Bone marrow aspirate smear.
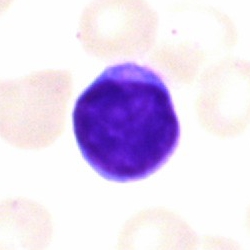

Morphology consistent with a lymphocyte.